Bone marrow aspirate smear: 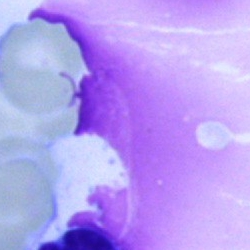

Cell type = artefact.